Single-cell crop · bone marrow aspirate smear — 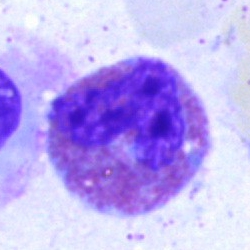

{"cell_type": "eosinophil", "lineage": "myeloid"}